Cell of interest centered in the field; bone marrow smear:
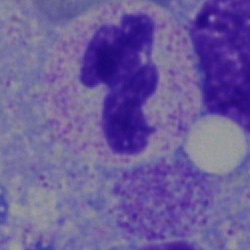The cell type is segmented neutrophil.